Bone marrow smear; 250 by 250 pixels: 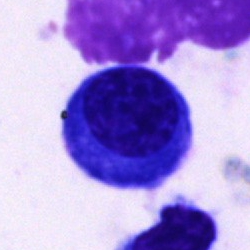Cell: plasma cell.